Bone marrow aspirate smear:
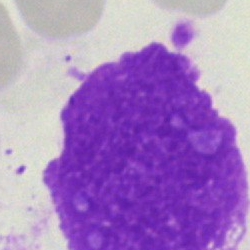Cell type: artifact.